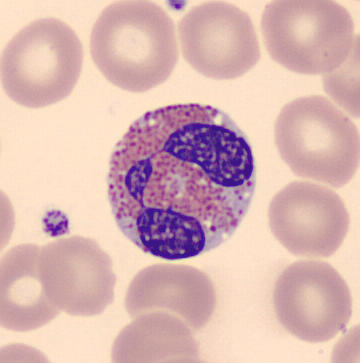
Cell at the center identified as an eosinophilic granulocyte.